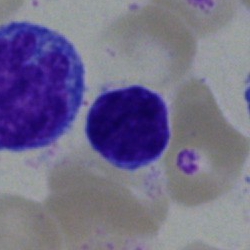
A lymphocyte on a bone marrow smear.